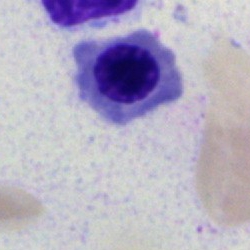 Specimen: bone marrow aspirate smear.
Morphological class: nucleated red blood cell.
Lineage: erythroid.